Bone marrow aspirate smear. 40× objective, oil immersion:
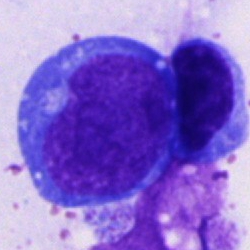 Showing a proerythroblast.